Bone marrow smear:
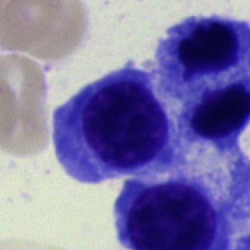Q: What type of cell is this?
A: This is a normoblast.